Bone marrow aspirate smear: 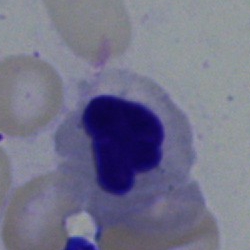

Cell = nucleated red cell.